Bone marrow smear: 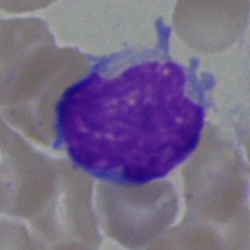 The cell shown is a lymphocyte.